Bone marrow smear:
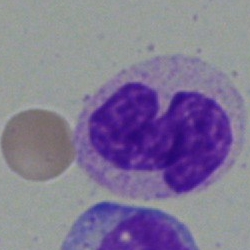 Specimen: bone marrow smear.
Morphological class: band neutrophil.
Lineage: myeloid.